May-Grünwald-Giemsa/Pappenheim stain. Bone marrow smear: 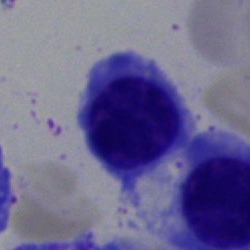Cell = nucleated red cell.